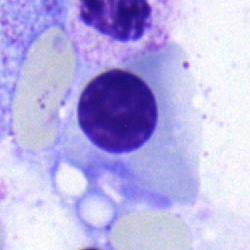Q: What cell is this?
A: This is a normoblast.